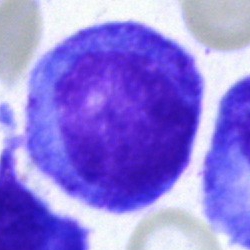

Cell: progranulocyte.